Cropped around one cell; 250×250 px; bone marrow smear.
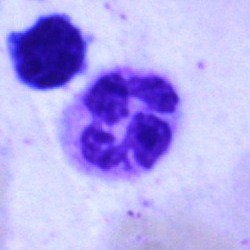
Cell — neutrophil (segmented).